Bone marrow aspirate smear. MGG-stained.
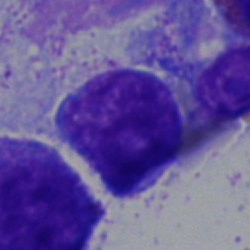

A lymphocyte.